Bone marrow aspirate smear
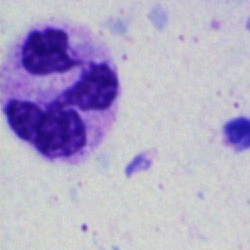Specimen: bone marrow aspirate smear.
Morphological class: segmented neutrophil.
Lineage: myeloid.